Bone marrow smear.
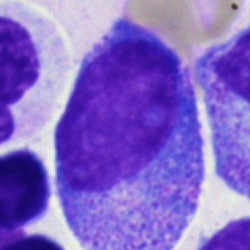
Classification — progranulocyte.